Bone marrow smear; May-Grünwald-Giemsa stain; 40× oil immersion — 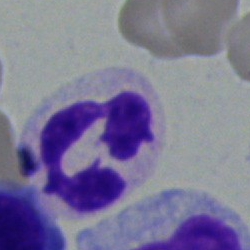Impression — segmented neutrophil.